Bone marrow smear. 250×250.
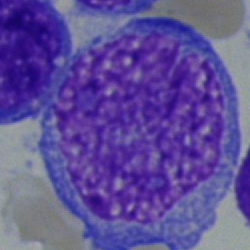Showing a blast.